250 by 250 pixels; bone marrow smear:
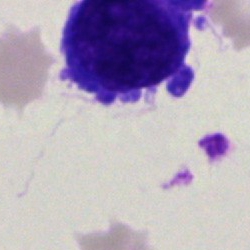

A blast cell.